Bone marrow smear; 250×250 — 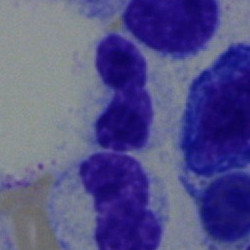
Cell = segmented neutrophil.